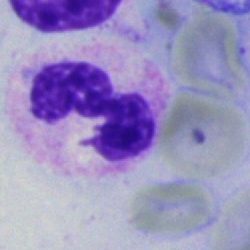
Impression — polymorphonuclear neutrophil.